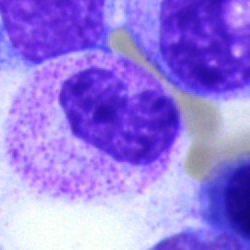Cell — band-form neutrophil.